May-Grünwald-Giemsa/Pappenheim stain · bone marrow smear
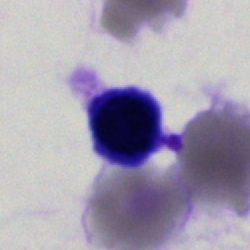
{"cell_type": "artifact"}